Pappenheim-stained · bone marrow aspirate smear: 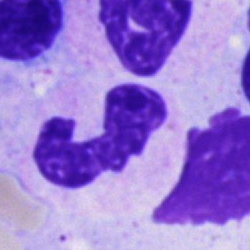Q: What type of cell is this?
A: A polymorphonuclear neutrophil.